Bone marrow smear
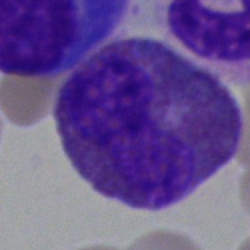Showing an eosinophil.